Peripheral blood film; Romanowsky-stained; 400 by 400 pixels: 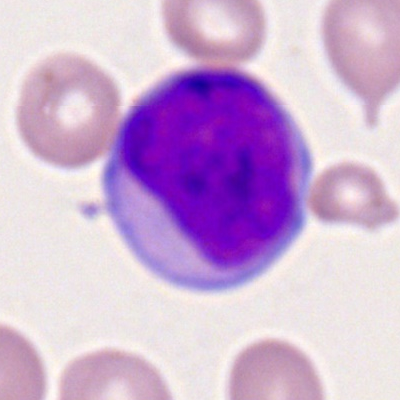A myeloid blast.